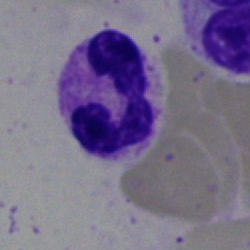
Single-cell crop from a bone marrow smear: segmented neutrophil.